Bone marrow smear. Brightfield, 40× oil-immersion objective. Field centered on one cell
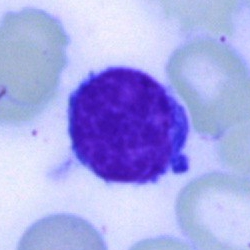Lymphocyte.